Cell of interest centered in the field; bone marrow smear; Pappenheim-stained.
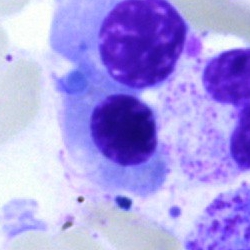 Classification: normoblast.